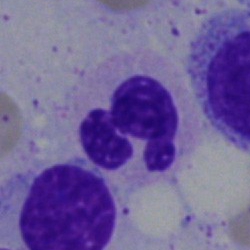 Morphology — polymorphonuclear neutrophil.